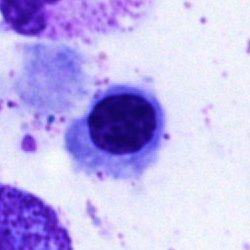 Morphology → erythroblast.